Bone marrow smear — 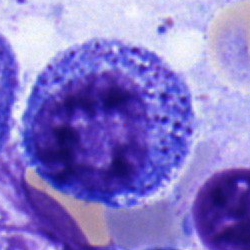 Morphology → progranulocyte.